Bone marrow aspirate smear:
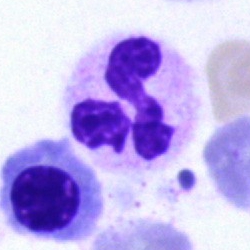

A polymorphonuclear neutrophil.